Bone marrow smear. 250 by 250 pixels. Cell of interest centered in the field: 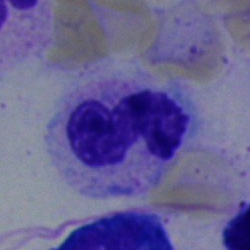
Q: What is the morphological classification of this cell?
A: Neutrophil (band).